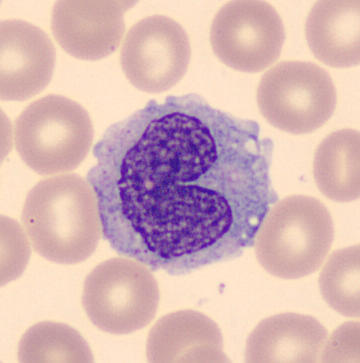

Specimen: peripheral blood film.
Cell type: monocyte.
Lineage: myeloid.

Acquisition: 360×363. CellaVision DM96.